Bone marrow smear: 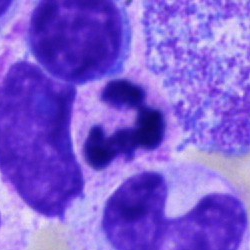 Specimen: bone marrow aspirate smear.
Morphological class: segmented neutrophil.
Lineage: myeloid.